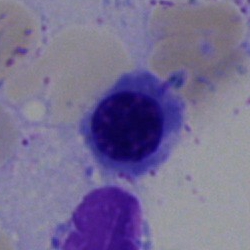
The cell shown is a normoblast.